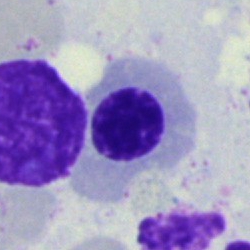

Cell — nucleated red blood cell.